Bone marrow smear — 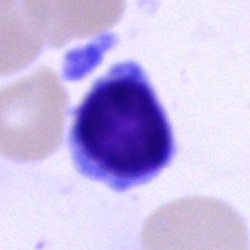 Q: What is shown here?
A: This is a lymphocyte.